40× objective, oil immersion; bone marrow smear.
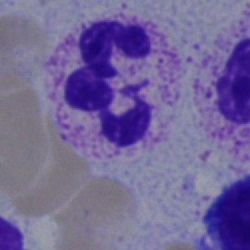 Q: What is the morphological classification of this cell?
A: A polymorphonuclear neutrophil.